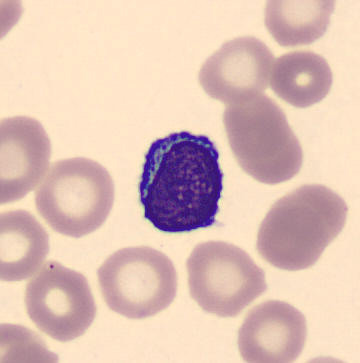 Q: Which cell type is shown here?
A: Lymphocyte.